Cell of interest centered in the field. Romanowsky stain. Peripheral blood smear
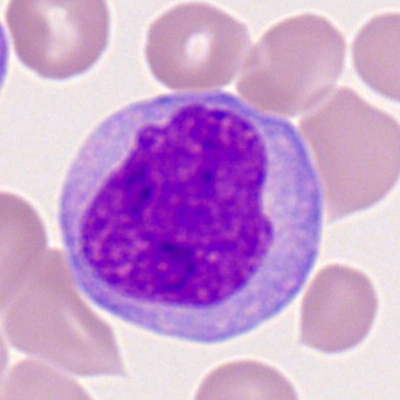
Morphology consistent with a monocyte.